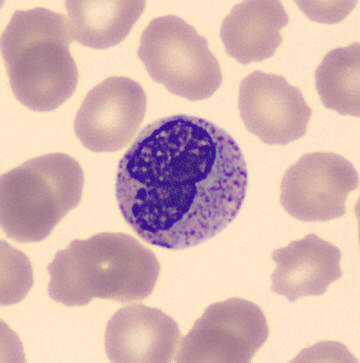 Showing a metamyelocyte.

MGG-stained · single-cell crop · peripheral blood film.